Bone marrow smear:
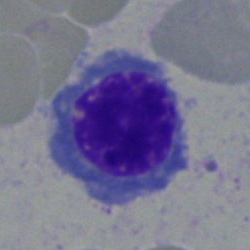
Specimen: bone marrow smear.
Cell type: normoblast.
Lineage: erythroid.